40× objective, oil immersion. Bone marrow smear:
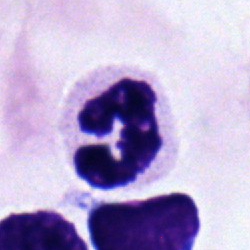
Cell: segmented neutrophil.